Bone marrow aspirate smear · May-Grünwald-Giemsa/Pappenheim stain:
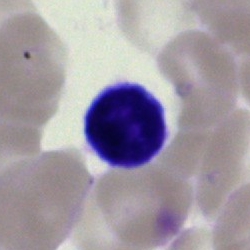The cell shown is a lymphocyte.